Peripheral blood smear
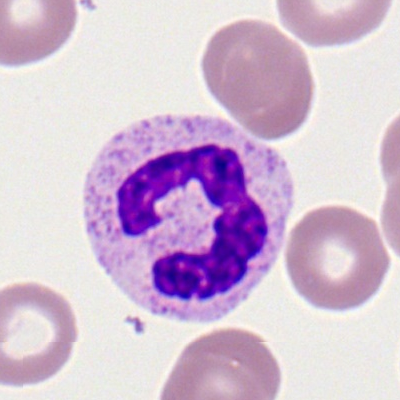
This is a segmented neutrophil.